Bone marrow smear.
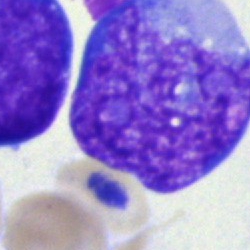

Showing a blast.